40× objective, oil immersion · bone marrow smear · 250×250 px.
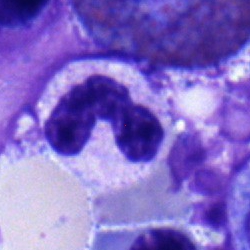Morphological class: neutrophil (band).